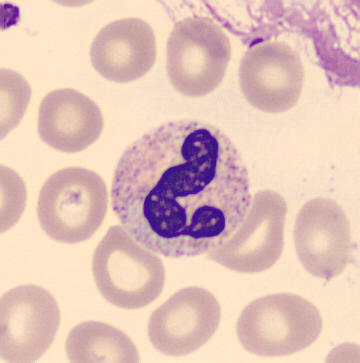
The cell shown is a polymorphonuclear neutrophil. Image: 360×363; peripheral blood smear; MGG stain.